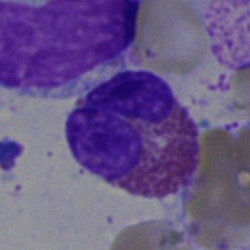
Specimen: bone marrow aspirate smear.
Classification: eosinophil.
Lineage: myeloid.